Bone marrow smear:
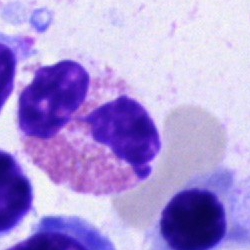

Cell: eosinophilic granulocyte.